May-Grünwald-Giemsa stain · bone marrow smear · brightfield microscopy, 40× oil immersion.
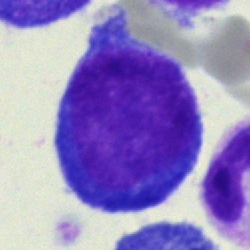
This is a proerythroblast.